Bone marrow aspirate smear.
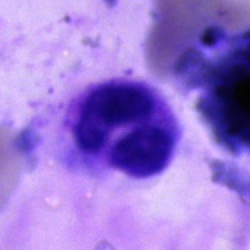 This is a neutrophil (segmented).